Bone marrow aspirate smear · cropped around one cell — 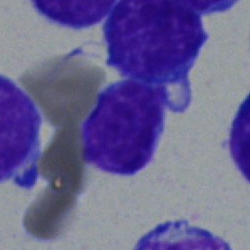

Showing a lymphocyte.